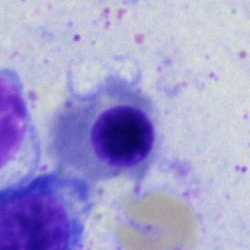 Bone marrow smear showing a nucleated red cell.